Bone marrow smear
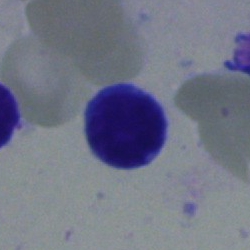Q: What cell is this?
A: It is a lymphocyte.